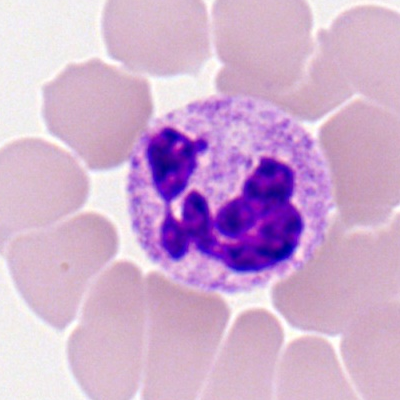Showing a polymorphonuclear neutrophil.